Bone marrow aspirate smear. MGG-stained — 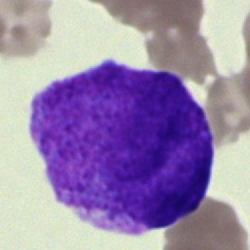 Cell type — blast.